Bone marrow smear: 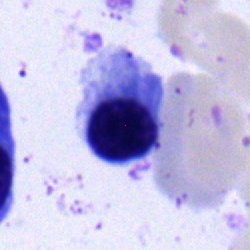 The cell is normoblast.